Bone marrow aspirate smear.
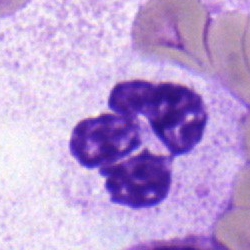Q: What is the morphological classification of this cell?
A: It is a segmented neutrophil.